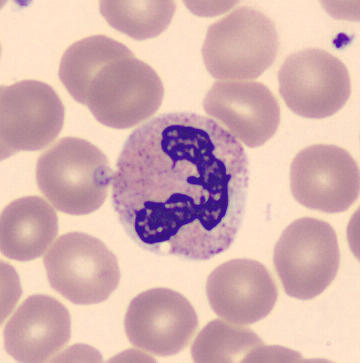
The cell shown is a neutrophil (segmented).